Bone marrow smear · 250×250: 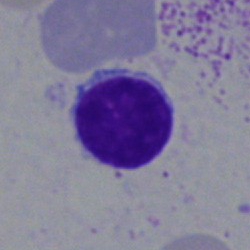{"cell_type": "lymphocyte", "lineage": "lymphoid"}